Image size 250×250. Bone marrow smear: 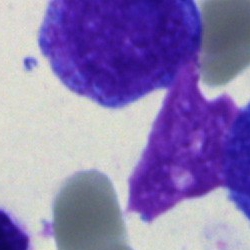

Specimen: bone marrow aspirate smear.
Cell type: artifact.